Bone marrow aspirate smear. May-Grünwald-Giemsa stain:
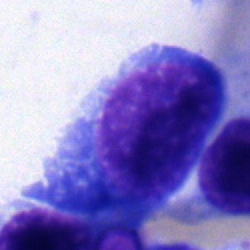Showing a proerythroblast.